Bone marrow smear — 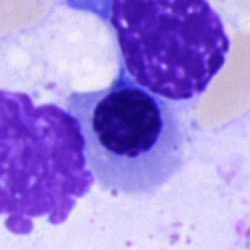
Q: Which cell type is shown here?
A: This is a normoblast.